Single-cell crop. Bone marrow smear — 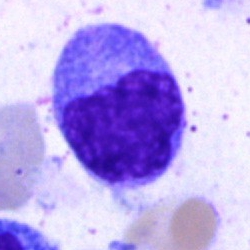 Morphology consistent with a monocyte.